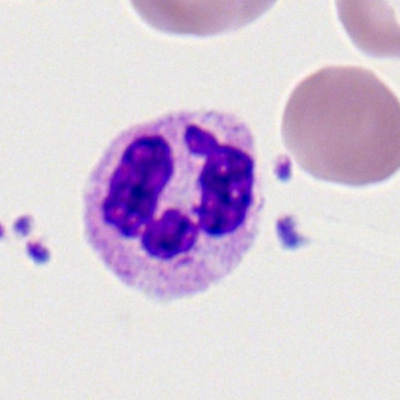

Specimen: peripheral blood film.
Cell: neutrophil (segmented).
Lineage: myeloid.